Bone marrow aspirate smear.
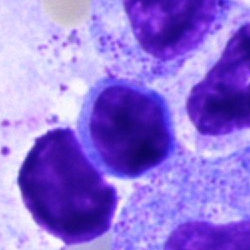 Morphological class — lymphocyte.